Bone marrow aspirate smear; May-Grünwald-Giemsa/Pappenheim stain — 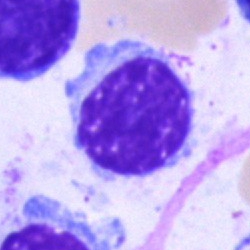

Impression → lymphocyte.